Cell of interest centered in the field · bone marrow aspirate smear · image size 250×250
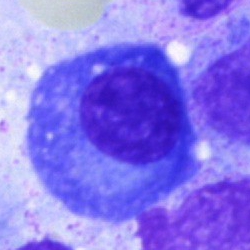Q: Identify the cell.
A: This is a plasma cell.